Bone marrow smear:
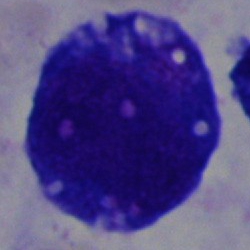Q: Which cell type is shown here?
A: Blast.